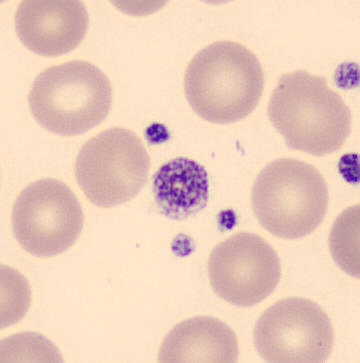Morphology consistent with a thrombocyte.

Image: Peripheral blood film. May Grünwald-Giemsa stain.